Bone marrow smear; 250×250: 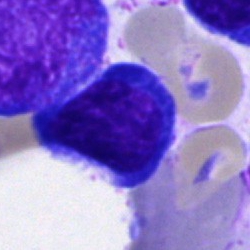 Specimen: bone marrow smear.
Classification: nucleated red cell.
Lineage: erythroid.